Bone marrow smear.
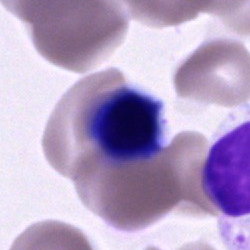

{"cell_type": "unidentifiable cell"}